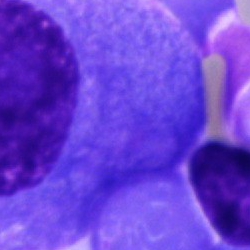Impression — plasmacyte.